Brightfield, 40× oil-immersion objective; bone marrow aspirate smear: 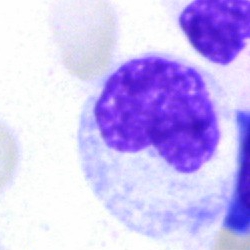Cell: metamyelocyte.